Bone marrow aspirate smear
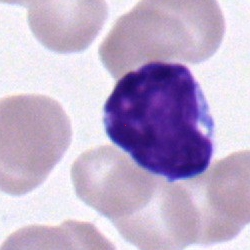 Impression → lymphocyte.